Bone marrow smear · 250 by 250 pixels: 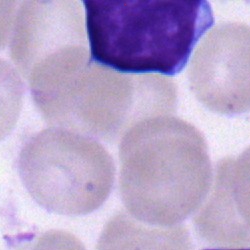 Q: Which cell type is shown here?
A: Lymphocyte.